Bone marrow aspirate smear. Brightfield microscopy, 40× oil immersion — 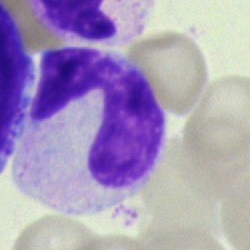 Neutrophil (band).